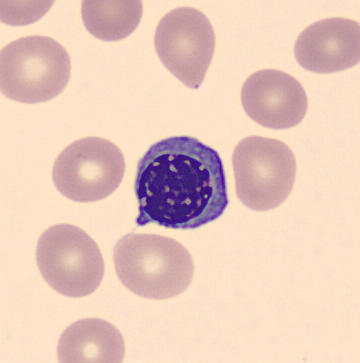

Q: What type of cell is this?
A: It is a nucleated red cell.

Image: Peripheral blood film.